Bone marrow aspirate smear — 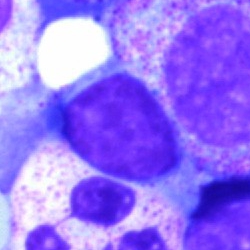

Morphology → lymphocyte.